Image size 250×250 · 40× oil immersion · bone marrow smear
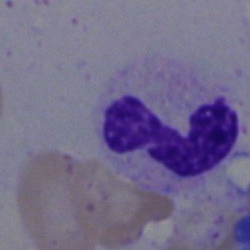

Morphology — polymorphonuclear neutrophil.